Bone marrow aspirate smear · cropped around one cell:
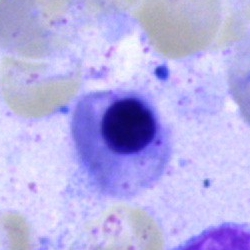
Morphology consistent with an erythroblast.